Bone marrow aspirate smear.
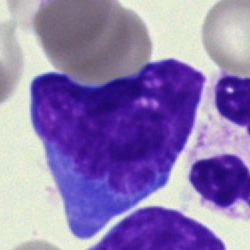
Showing a blast.